Bone marrow aspirate smear. 250×250 px — 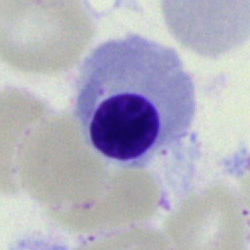Specimen: bone marrow smear.
Classification: nucleated red cell.
Lineage: erythroid.